Bone marrow aspirate smear — 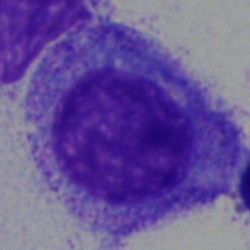
The cell type is progranulocyte.